Peripheral blood film. Romanowsky-type stain.
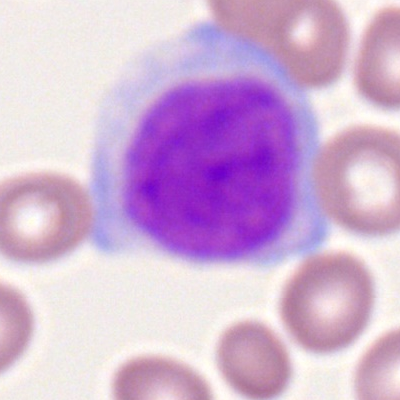 {"cell_type": "myeloid blast", "lineage": "myeloid"}